Bone marrow aspirate smear — 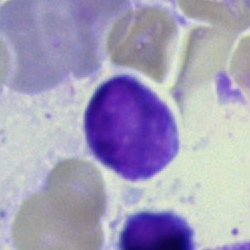

Impression → lymphocyte.